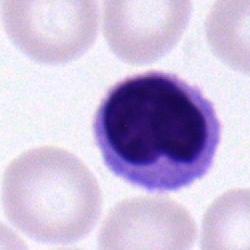
The cell is monocyte.